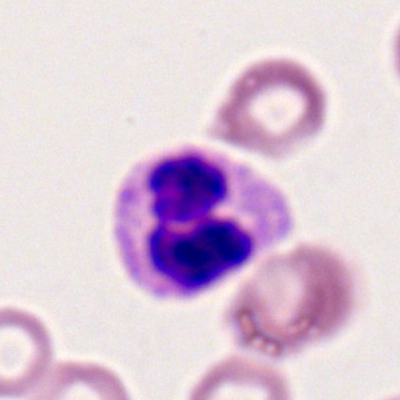 Specimen: peripheral blood smear.
Cell: segmented neutrophil.
Lineage: myeloid.